Bone marrow aspirate smear; brightfield, 40× oil-immersion objective: 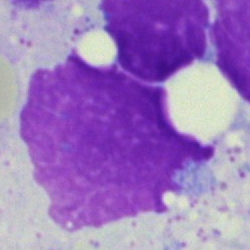 Q: What is shown here?
A: This is an artifact.